Bone marrow aspirate smear.
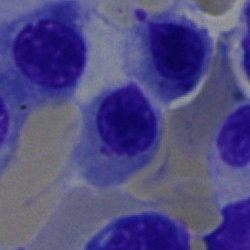Specimen: bone marrow aspirate smear.
Morphological class: nucleated red cell.